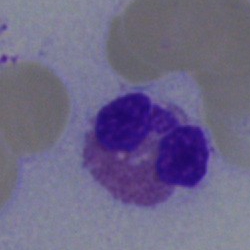 Q: What is shown here?
A: This is an eosinophil.